Bone marrow aspirate smear
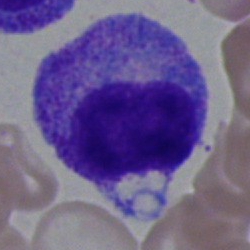

Morphology consistent with a progranulocyte.